Peripheral blood smear.
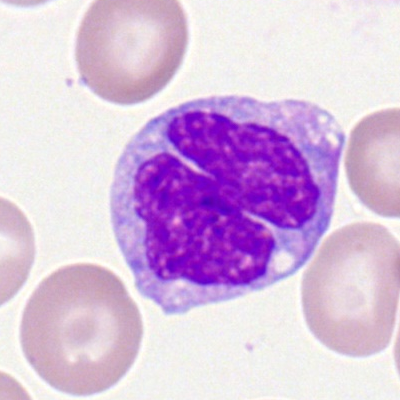

Cell = monocyte.